Bone marrow aspirate smear
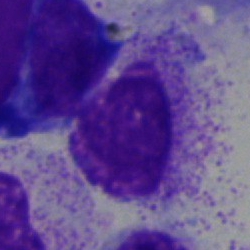
Specimen: bone marrow smear.
Cell type: artifact.